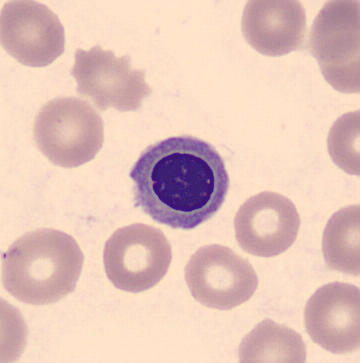Cell = nucleated red cell. Acquisition: Single-cell crop. 360×363. Peripheral blood smear.